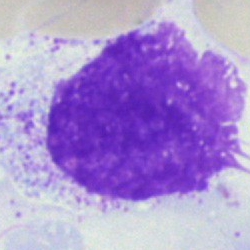
The morphological class is artifact.